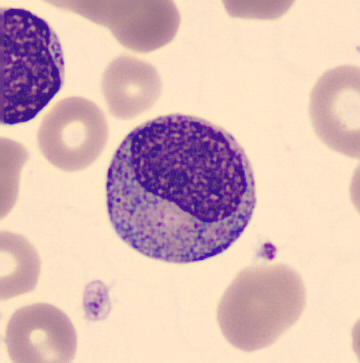 Peripheral blood smear; 360 by 363 pixels.

The classification is myelocyte.